Bone marrow smear:
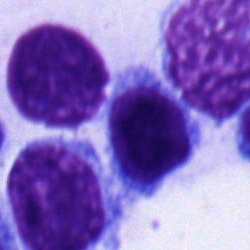Impression → lymphocyte.